Image size 250×250. Bone marrow aspirate smear — 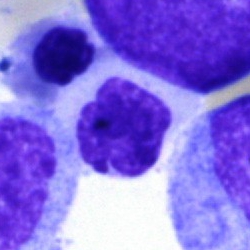 Impression — artefact.